Bone marrow smear. Brightfield microscopy, 40× oil immersion. Single-cell crop — 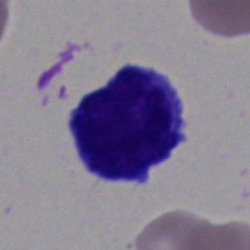 Morphology consistent with a blast.